Bone marrow aspirate smear:
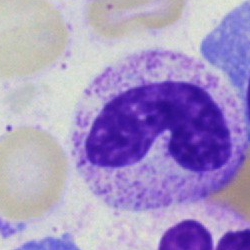
Showing a band neutrophil.